Cell of interest centered in the field; bone marrow aspirate smear
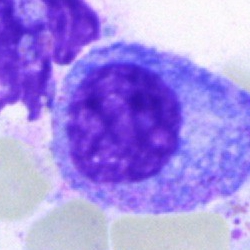Specimen: bone marrow aspirate smear.
Cell: progranulocyte.
Lineage: myeloid.